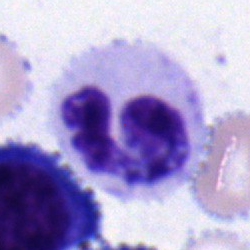
Morphological class — segmented neutrophil.